Bone marrow smear; cropped around one cell.
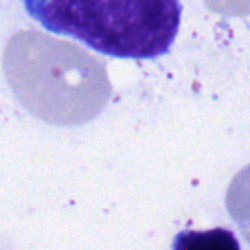 Cell type: blast.